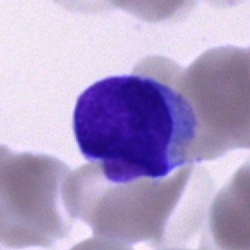 Unidentifiable cell.